Bone marrow aspirate smear — 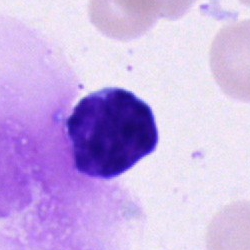

Impression → lymphocyte.